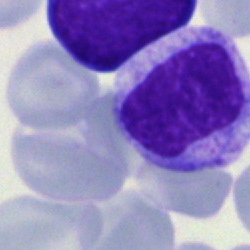A metamyelocyte.